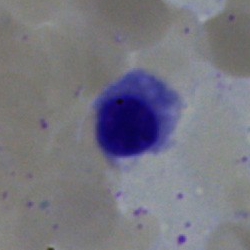

A nucleated red blood cell.